Bone marrow aspirate smear · 250×250 — 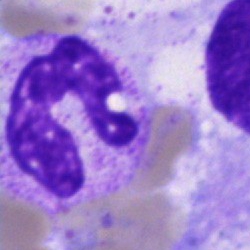

This is a neutrophil (band).